Bone marrow smear. 250×250 px. 40× objective, oil immersion — 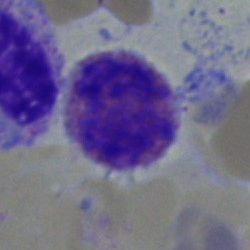

Morphological class: eosinophil.